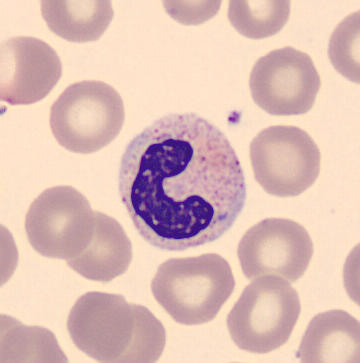 Q: What cell is this?
A: A band-form neutrophil.